Bone marrow smear; 40× oil immersion: 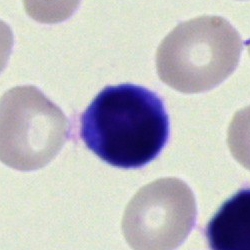
Q: What cell is this?
A: This is a lymphocyte.